Peripheral blood smear — 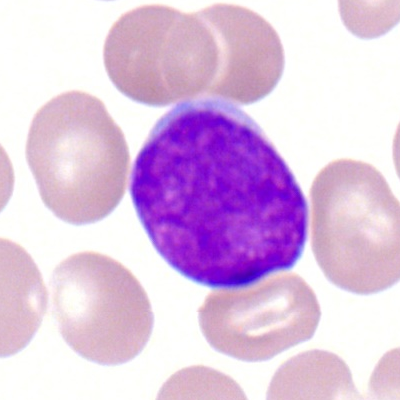Classification: myeloid blast.